Cropped around one cell · bone marrow smear
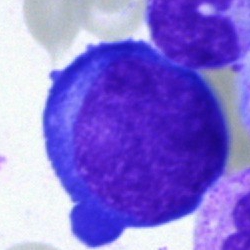
Cell at the center identified as a proerythroblast.